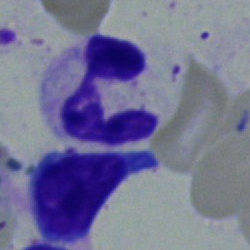
{"cell_type": "neutrophil (segmented)"}